Bone marrow smear.
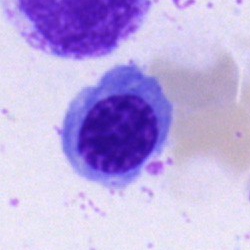
The cell is nucleated red cell.